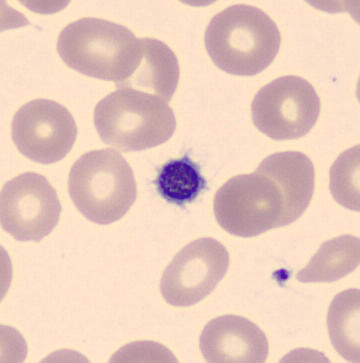
The classification is platelet (thrombocyte).
Preparation: Peripheral blood film.